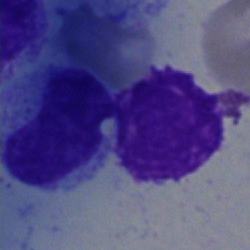

Bone marrow aspirate smear, cell at the center — artefact.